Bone marrow smear — 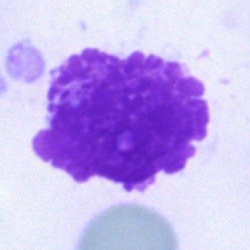

This is an artefact.